MGG-stained; bone marrow smear; 250 by 250 pixels:
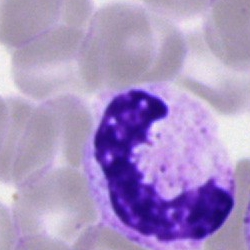
Classification = band neutrophil.